Peripheral blood film:
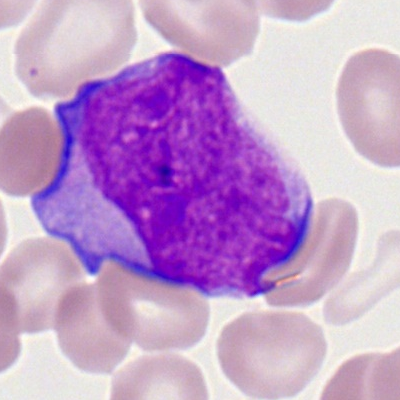This is a myeloblast.